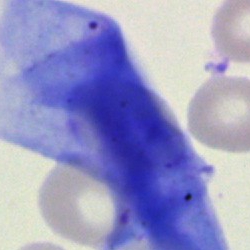
Single-cell crop from a bone marrow smear: artifact.